Bone marrow smear — 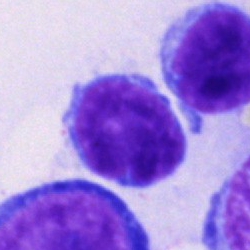
Q: Identify the cell.
A: Lymphocyte.